Bone marrow aspirate smear; brightfield, 40× oil-immersion objective
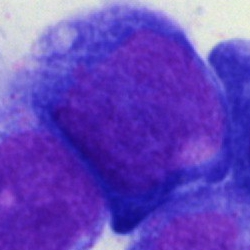 {"cell_type": "pronormoblast", "lineage": "erythroid"}